Brightfield, 40× oil-immersion objective; bone marrow smear: 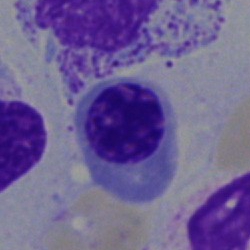
Morphological class = nucleated red cell.